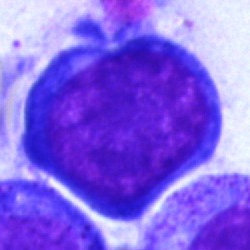
Classification: proerythroblast.